Bone marrow smear.
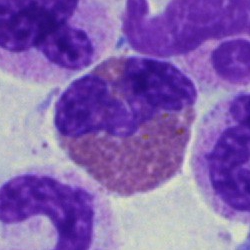Cell type = eosinophil.